250 by 250 pixels · bone marrow smear · brightfield, 40× oil-immersion objective:
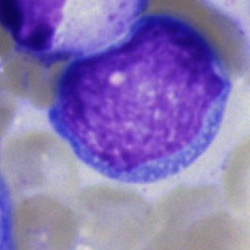 Showing a blast.